250×250 px; bone marrow aspirate smear; single-cell crop: 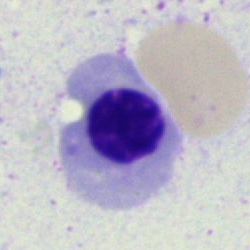 Erythroblast.